Bone marrow smear · May-Grünwald-Giemsa/Pappenheim stain · 250×250:
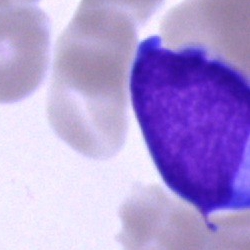
{"cell_type": "blast cell"}